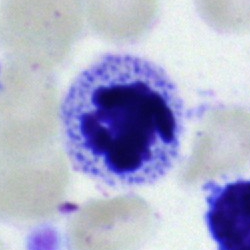 Bone marrow aspirate smear, cell at the center — unidentifiable cell.